May-Grünwald-Giemsa stain · 250 by 250 pixels · bone marrow smear — 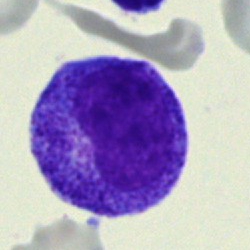
Morphology → progranulocyte.